Pappenheim-stained; 250 by 250 pixels; bone marrow smear:
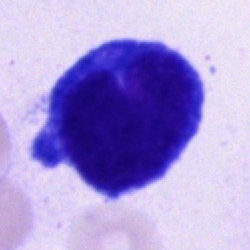
An unidentifiable cell.